Bone marrow aspirate smear: 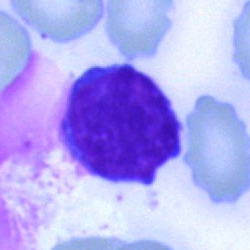
Showing a lymphocyte.